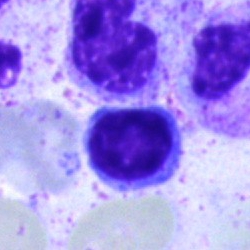

Q: What type of cell is this?
A: Lymphocyte.